May-Grünwald-Giemsa stain. Bone marrow smear. Brightfield microscopy, 40× oil immersion — 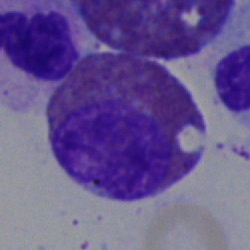

An eosinophilic granulocyte.